Bone marrow smear — 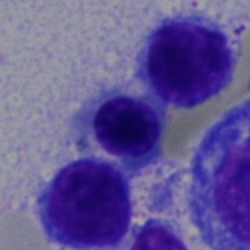Specimen: bone marrow smear.
Cell type: erythroblast.